Peripheral blood smear.
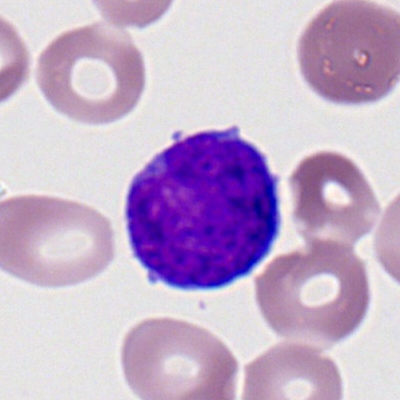Morphological class = myeloblast.